Bone marrow aspirate smear · 40× objective, oil immersion.
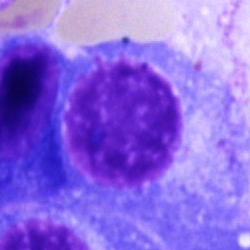The cell type is plasmacyte.